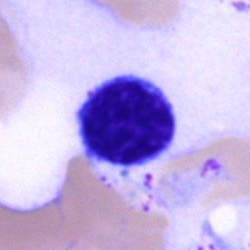

Classification — lymphocyte.